Peripheral blood film.
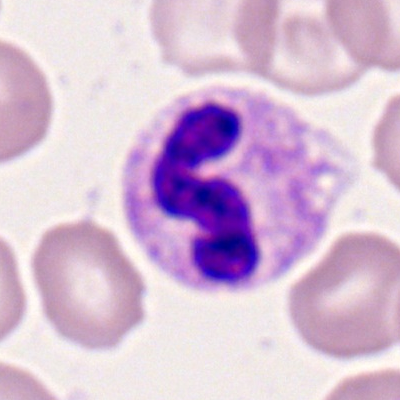

Q: What is the morphological classification of this cell?
A: Segmented neutrophil.